Brightfield microscopy, 40× oil immersion; bone marrow smear — 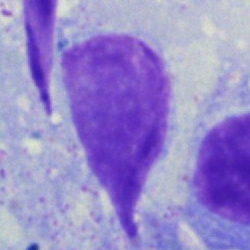
An artifact.